Single-cell crop. Peripheral blood smear. 400 by 400 pixels.
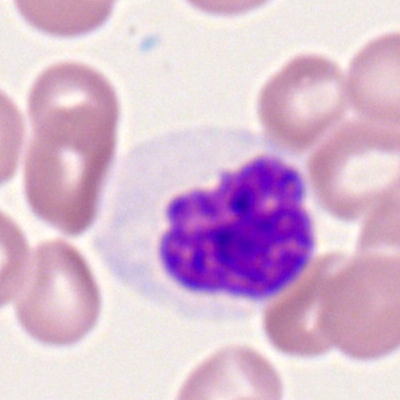 Q: What is the morphological classification of this cell?
A: This is a segmented neutrophil.